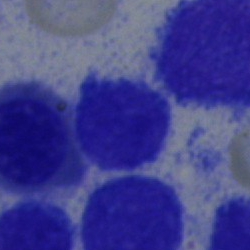

Single-cell crop from a bone marrow smear: lymphocyte.